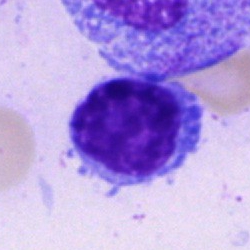

Cell type = lymphocyte.